Field centered on one cell; bone marrow smear: 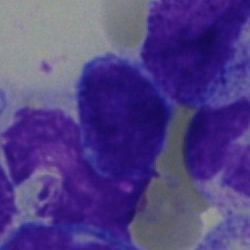
Showing a blast cell.